Bone marrow smear:
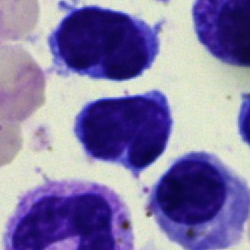

Specimen: bone marrow aspirate smear.
Cell type: lymphocyte.
Lineage: lymphoid.